Bone marrow aspirate smear. Cell of interest centered in the field
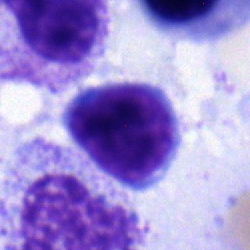 Lymphocyte.